Bone marrow aspirate smear. Pappenheim-stained — 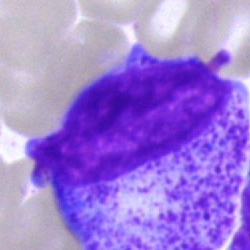
Showing a promyelocyte.